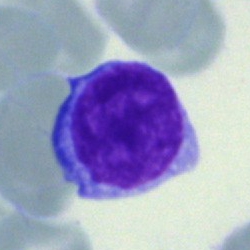
Classification: lymphocyte.